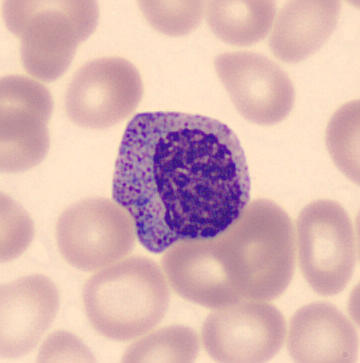Peripheral blood film, cell at the center — metamyelocyte.